Romanowsky stain · peripheral blood smear · M8 digital microscope (Precipoint), 100× oil immersion
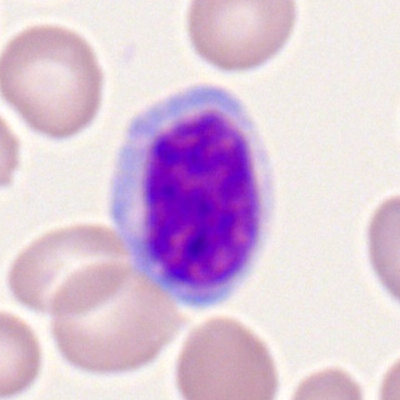 Q: What is shown here?
A: Typical lymphocyte.